40× oil immersion · bone marrow smear: 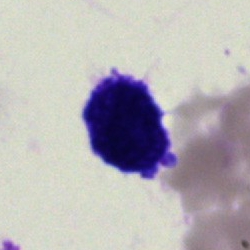
This is an artifact.